Cell of interest centered in the field; 250×250; bone marrow aspirate smear
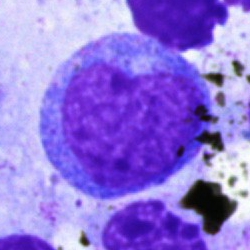

The cell is monocyte.